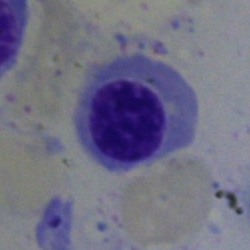

Q: What cell is this?
A: This is a normoblast.